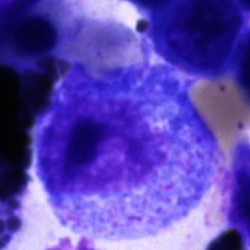 Morphology — promyelocyte.